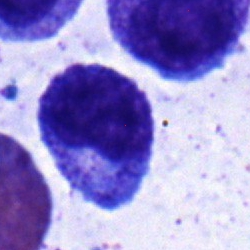The cell is metamyelocyte.